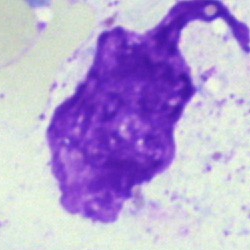

Q: What is shown here?
A: An artefact.